Bone marrow smear — 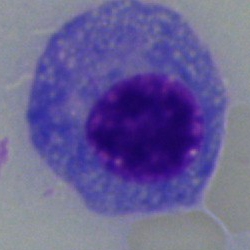 Impression — plasma cell.